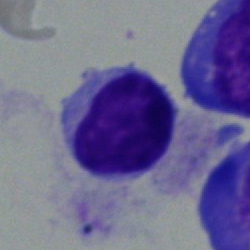
Morphology consistent with a lymphocyte.